Peripheral blood smear.
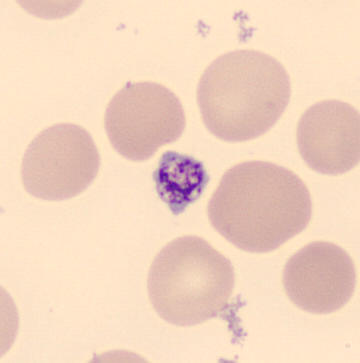

Specimen: peripheral blood smear.
Classification: thrombocyte.